Bone marrow aspirate smear: 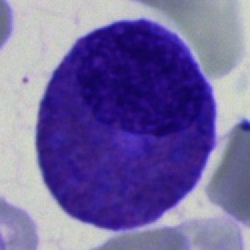Impression → eosinophil.